Bone marrow smear: 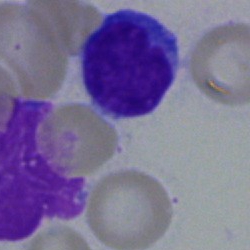
Cell at the center identified as a lymphocyte.